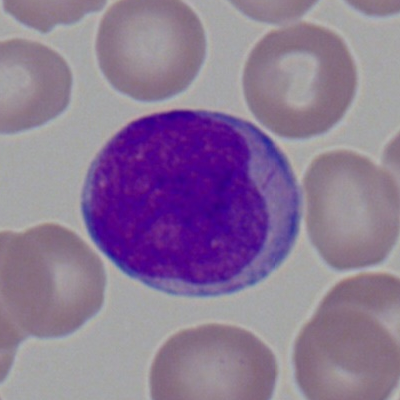 Specimen: peripheral blood smear.
Cell type: myeloid blast.
Lineage: myeloid.